Bone marrow aspirate smear.
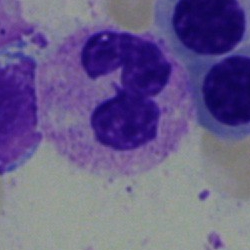 This is a segmented neutrophil.